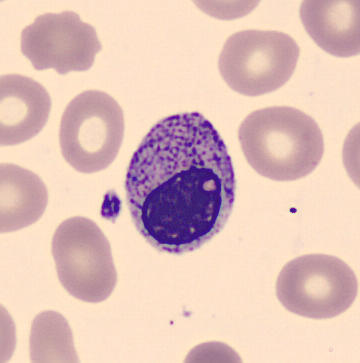 {"cell_type": "myelocyte", "lineage": "myeloid"} MGG-stained · peripheral blood smear.